Bone marrow aspirate smear:
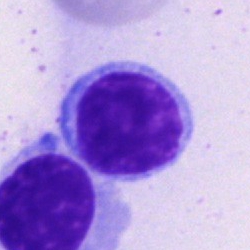Morphology consistent with a lymphocyte.